Bone marrow aspirate smear:
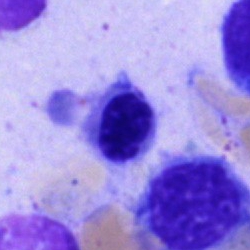

Cell type — nucleated red cell.